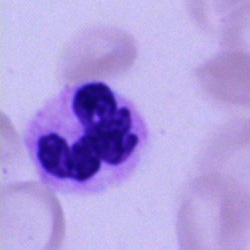 Impression → neutrophil (segmented).